Cell of interest centered in the field · bone marrow smear
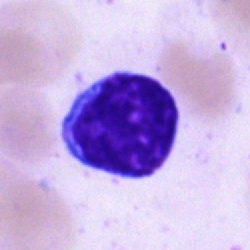 Morphological class = lymphocyte.